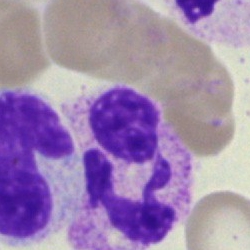
Specimen: bone marrow aspirate smear.
Cell type: polymorphonuclear neutrophil.
Lineage: myeloid.